400 by 400 pixels. Peripheral blood film — 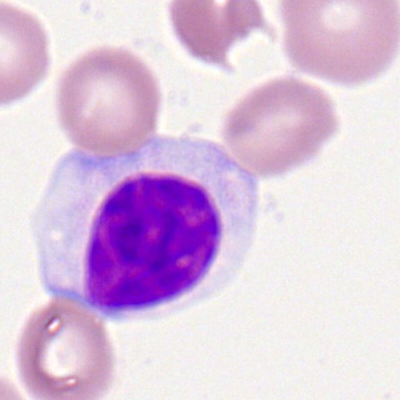 Specimen: peripheral blood smear.
Cell: lymphocyte.